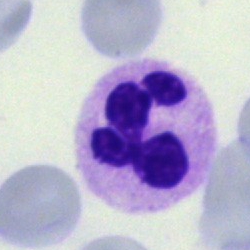

Single-cell crop from a bone marrow smear: segmented neutrophil.